Bone marrow smear:
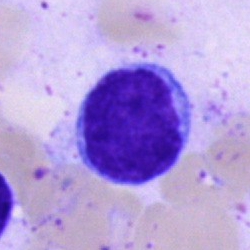

Impression → blast.